250 by 250 pixels; bone marrow aspirate smear:
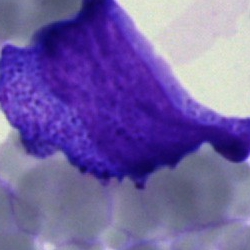 A promyelocyte.